Cell of interest centered in the field. Bone marrow smear.
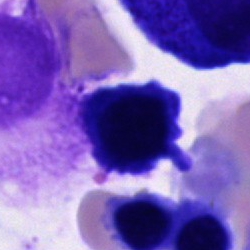
The classification is unidentifiable cell.